Bone marrow smear · single-cell crop:
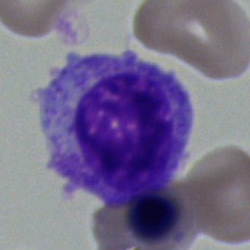 A myelocyte.